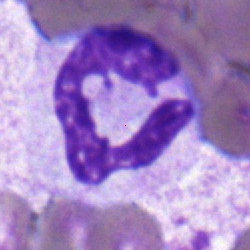Morphology — segmented neutrophil.